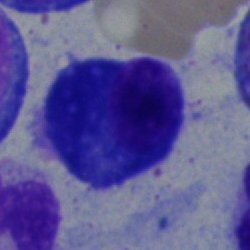

Specimen: bone marrow aspirate smear.
Morphological class: plasmacyte.
Lineage: lymphoid.